250×250; bone marrow smear; Pappenheim-stained.
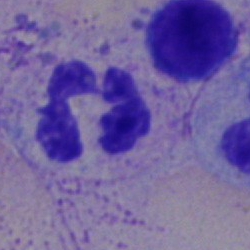Specimen: bone marrow smear.
Cell: neutrophil (segmented).
Lineage: myeloid.